Bone marrow smear:
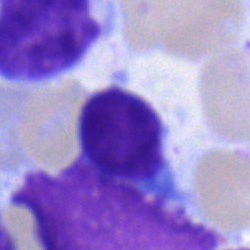 Specimen: bone marrow smear.
Morphological class: lymphocyte.